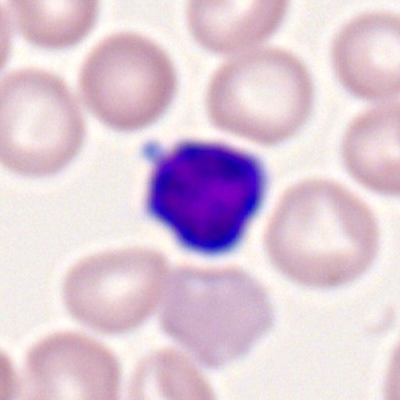
Specimen: peripheral blood smear.
Cell type: typical lymphocyte.
Lineage: lymphoid.